Bone marrow smear. Cell of interest centered in the field
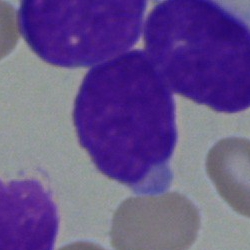Cell = blast.